Bone marrow aspirate smear: 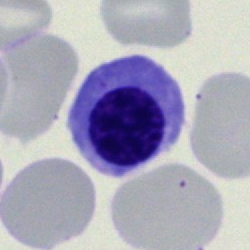 Morphological class — normoblast.